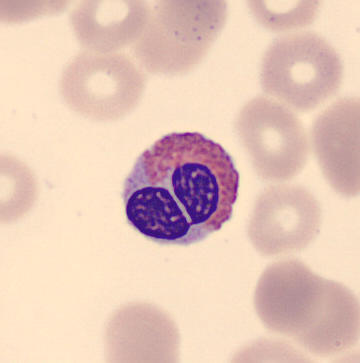

CellaVision DM96 digital cell image. Peripheral blood smear. Cropped around one cell.
Q: Which cell type is shown here?
A: An eosinophil.